Bone marrow smear.
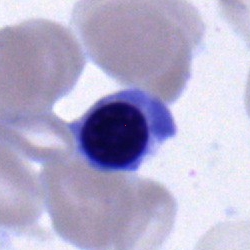{"cell_type": "normoblast"}